40× objective, oil immersion; bone marrow aspirate smear; field centered on one cell — 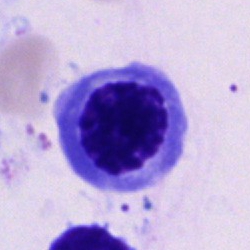
Q: What cell is this?
A: This is an erythroblast.